Cropped around one cell; bone marrow aspirate smear; 250×250.
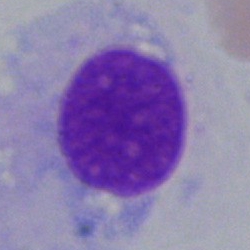 This is an artifact.